Bone marrow smear — 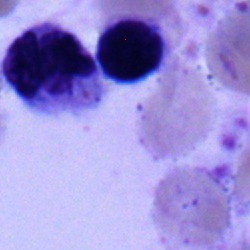Q: Identify the cell.
A: This is a lymphocyte.